Bone marrow aspirate smear:
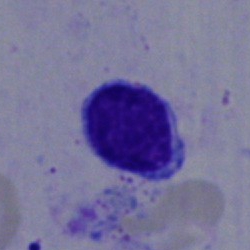

Morphology consistent with a lymphocyte.